Peripheral blood smear
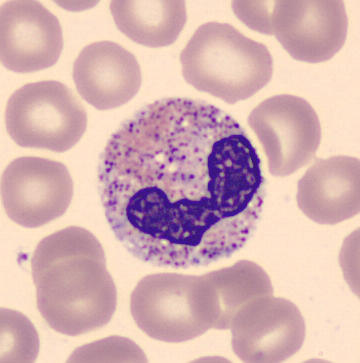

{"cell_type": "neutrophil (band)", "lineage": "myeloid"}